Image size 250×250 · bone marrow aspirate smear — 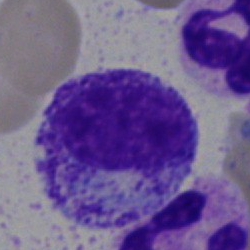
A myelocyte.